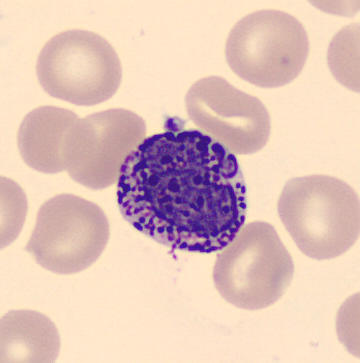

Image: Peripheral blood smear.
{"cell_type": "basophil", "lineage": "myeloid"}